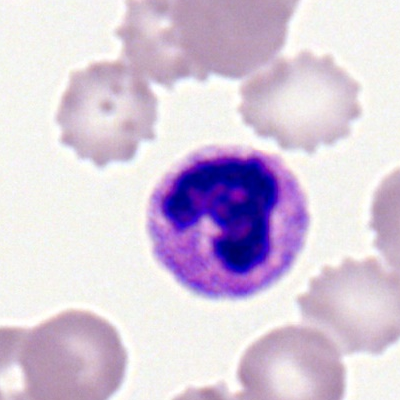
The morphological class is segmented neutrophil.